Brightfield, 40× oil-immersion objective · bone marrow smear
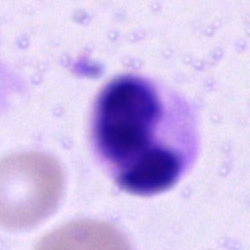Morphology → segmented neutrophil.